40× oil immersion; bone marrow aspirate smear:
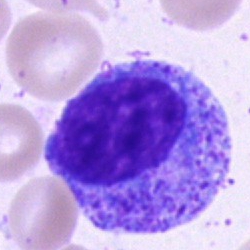
Morphological class — promyelocyte.